Bone marrow aspirate smear — 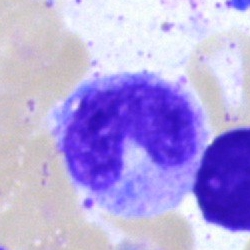
This is a stab cell.